Bone marrow smear: 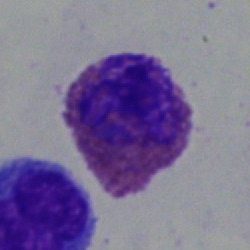Eosinophil.